Bone marrow smear
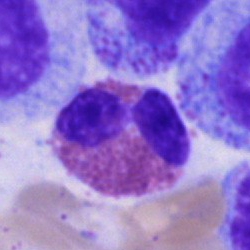Cell type = eosinophil.